100× objective, oil immersion. Single-cell crop. Peripheral blood film:
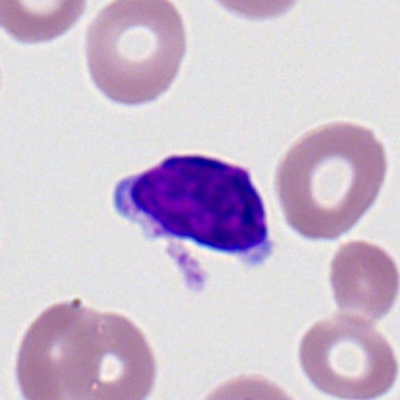

Cell at the center identified as a lymphocyte.